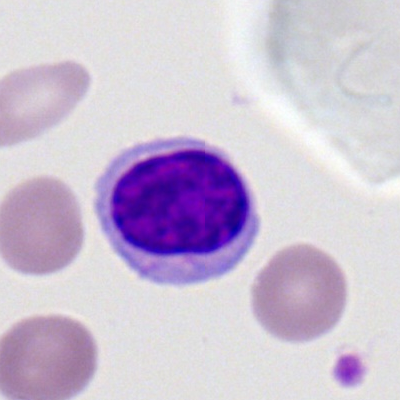
Q: Which cell type is shown here?
A: It is a typical lymphocyte.